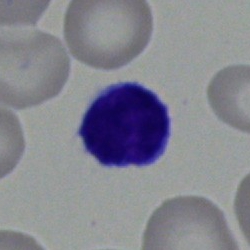Morphology consistent with a lymphocyte.